Bone marrow aspirate smear:
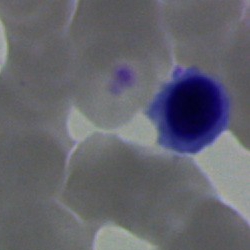
Q: What is the morphological classification of this cell?
A: This is a normoblast.